Bone marrow smear.
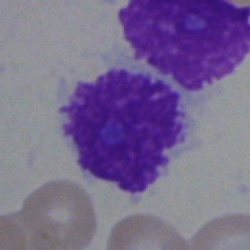 {"cell_type": "artifact"}